40× oil immersion · field centered on one cell · bone marrow aspirate smear — 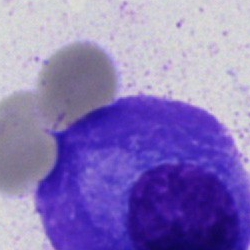 Morphology consistent with a plasmacyte.